Bone marrow aspirate smear. MGG-stained — 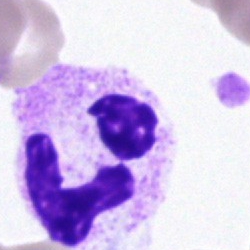
Specimen: bone marrow aspirate smear.
Morphological class: polymorphonuclear neutrophil.